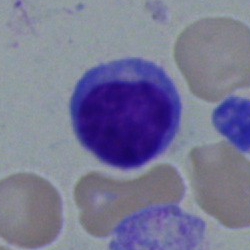

Specimen: bone marrow smear.
Cell: lymphocyte.